Bone marrow smear. 40× objective, oil immersion: 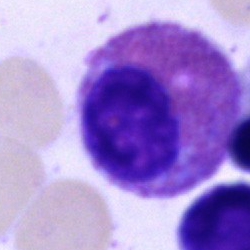
Cell = eosinophilic granulocyte.